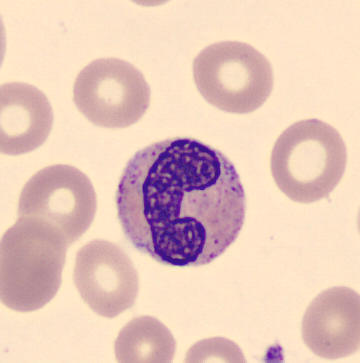

Cell type = band neutrophil.